Bone marrow aspirate smear; cropped around one cell — 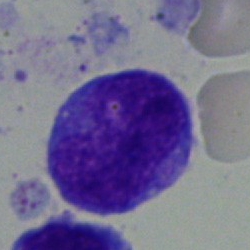

Showing a blast.